MGG stain; field centered on one cell; peripheral blood smear
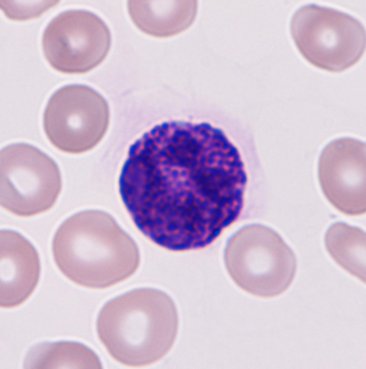

A basophilic granulocyte.